Cropped around one cell. Bone marrow aspirate smear: 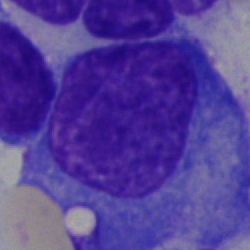
The cell is plasmacyte.